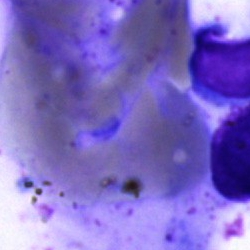Impression → artifact.